40× oil immersion; Pappenheim-stained; bone marrow smear
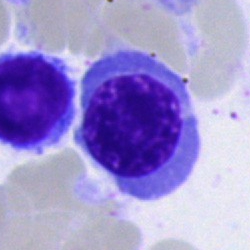The cell shown is an erythroblast.